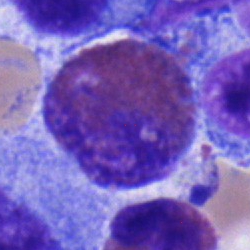
The morphological class is lymphocyte.